Pappenheim-stained; bone marrow smear:
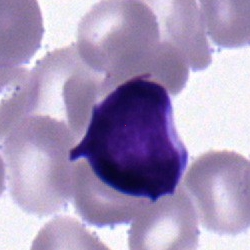
Showing a lymphocyte.